Bone marrow aspirate smear: 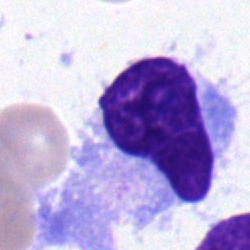 Cell at the center identified as a lymphocyte.